Bone marrow smear; cell of interest centered in the field.
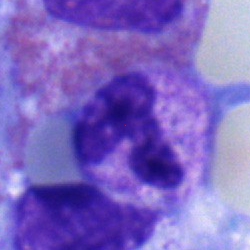This is a band neutrophil.